Bone marrow smear:
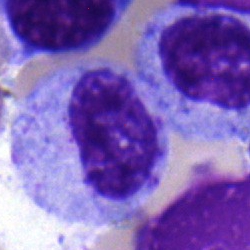This is a myelocyte.